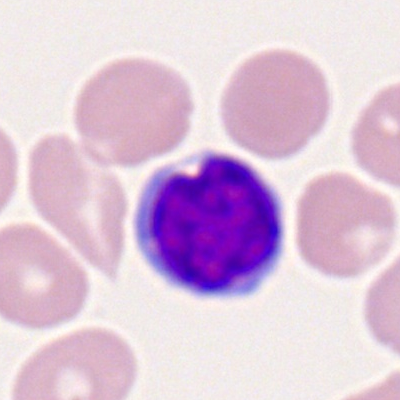Peripheral blood film, cell at the center — typical lymphocyte.